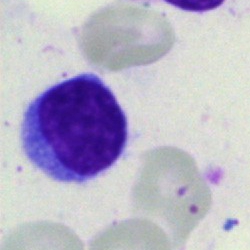

Cell type — lymphocyte.